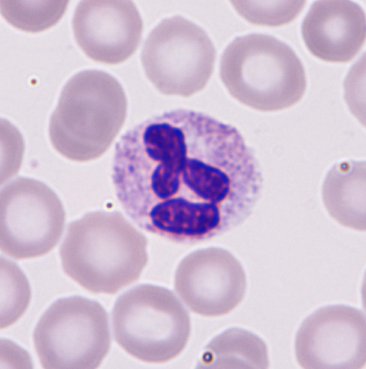

The cell is neutrophil.